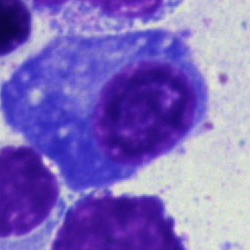
The cell is plasma cell.